Bone marrow aspirate smear
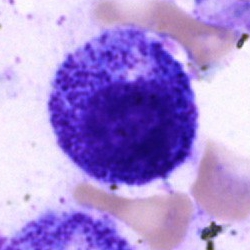

Q: What is shown here?
A: Promyelocyte.